250×250. Bone marrow aspirate smear: 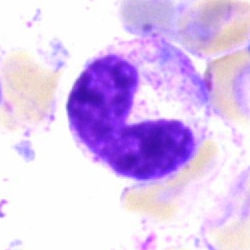Impression → band neutrophil.